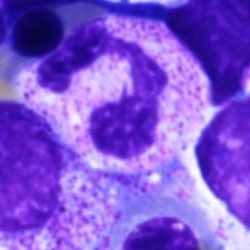 Showing a segmented neutrophil.